Brightfield microscopy, 40× oil immersion; May-Grünwald-Giemsa/Pappenheim stain; bone marrow aspirate smear:
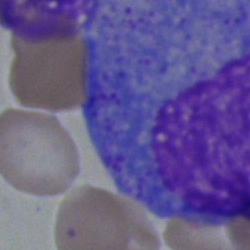

Morphological class = progranulocyte.